Bone marrow smear:
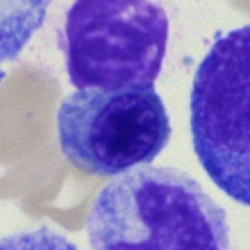

The classification is normoblast.